Brightfield, 40× oil-immersion objective. Bone marrow aspirate smear: 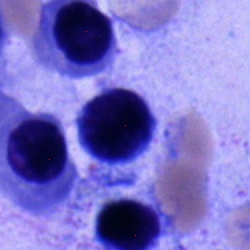 The cell is lymphocyte.